40× objective, oil immersion · bone marrow aspirate smear · single-cell crop.
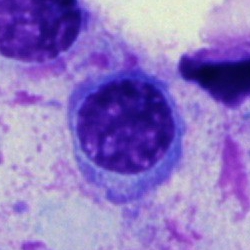

Q: What cell is this?
A: A nucleated red blood cell.